Image size 250×250; bone marrow aspirate smear
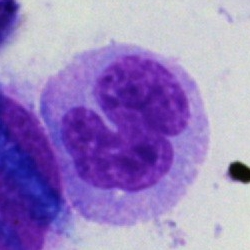

Cell at the center identified as a monocyte.